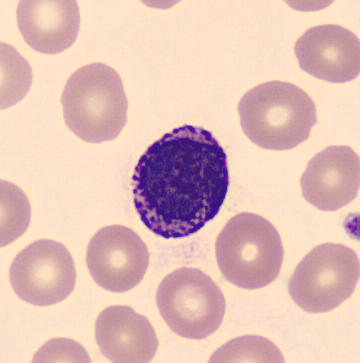 Cell type = basophil.